Bone marrow aspirate smear — 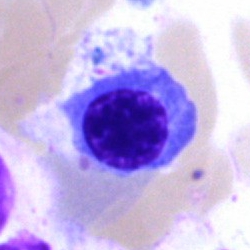

{"cell_type": "normoblast"}